Bone marrow smear. Brightfield microscopy, 40× oil immersion: 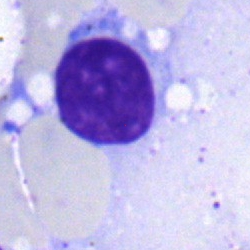
Morphology — lymphocyte.